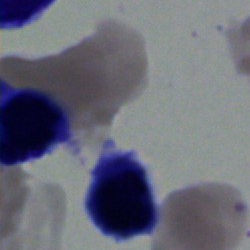

Cell type: lymphocyte.